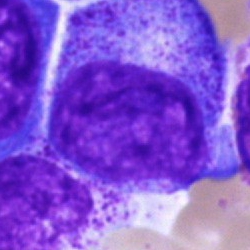Morphology — promyelocyte.